Bone marrow aspirate smear:
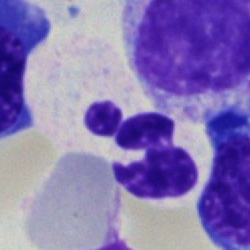

A segmented neutrophil.